Bone marrow aspirate smear — 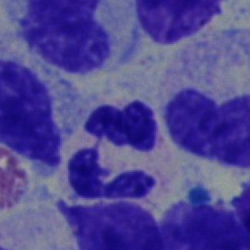
A neutrophil (segmented).